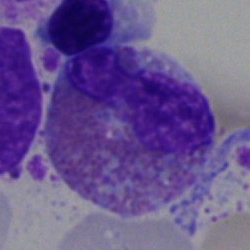{"cell_type": "eosinophil", "lineage": "myeloid"}